Romanowsky stain; cropped around one cell; peripheral blood smear — 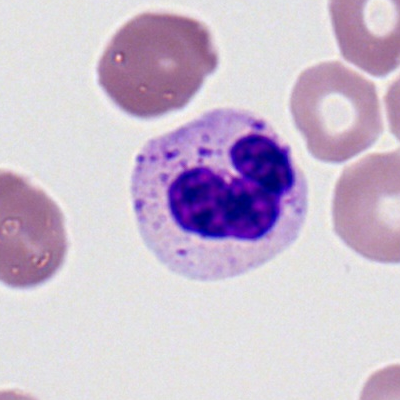
Morphology — polymorphonuclear neutrophil.